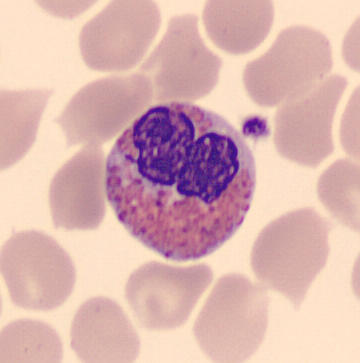
Eosinophil. MGG-stained. Peripheral blood smear.